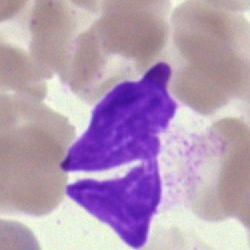

Morphology → artefact.